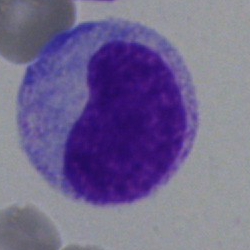 The cell type is metamyelocyte.